Peripheral blood smear:
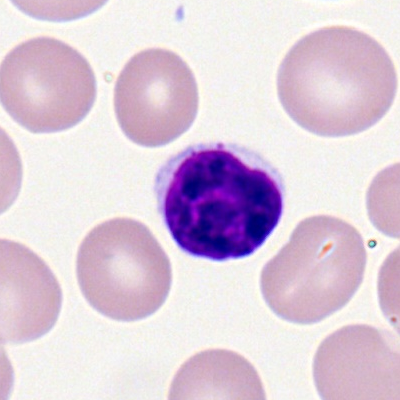
The cell shown is a typical lymphocyte.